250 by 250 pixels. Bone marrow aspirate smear: 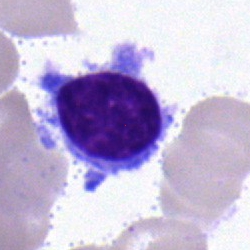

A lymphocyte.